Peripheral blood film · 100× oil immersion, 14.14 px/µm
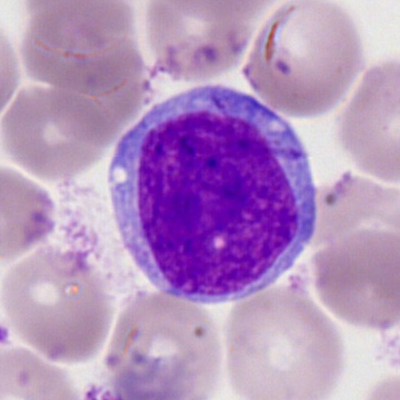 Classification: myeloid blast.